Romanowsky-type stain. Peripheral blood film.
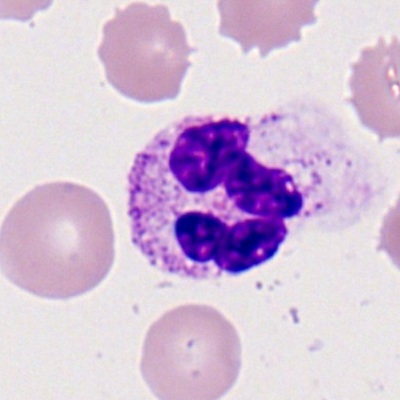

Classification: neutrophil (segmented).